Bone marrow smear:
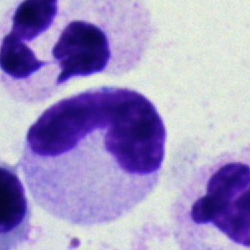
Cell at the center identified as a neutrophil (segmented).